Bone marrow smear:
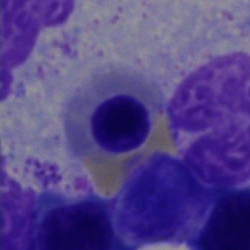This is a nucleated red cell.